Bone marrow aspirate smear.
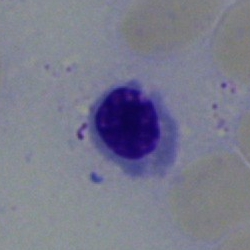
Q: Which cell type is shown here?
A: A nucleated red blood cell.